Romanowsky-stained · brightfield, 100× oil-immersion objective · peripheral blood smear — 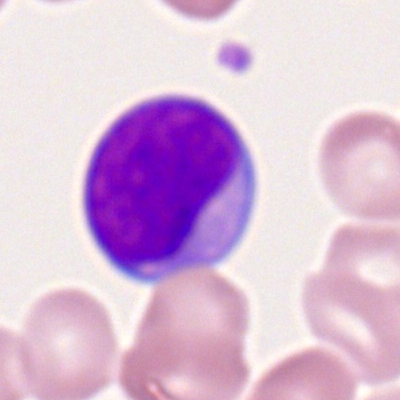Specimen: peripheral blood film.
Cell: myeloid blast.